Bone marrow aspirate smear; MGG-stained:
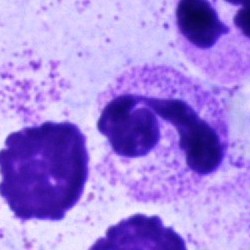Showing a segmented neutrophil.